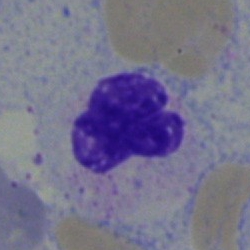 Morphology → neutrophil (segmented).